Brightfield, 40× oil-immersion objective; bone marrow aspirate smear
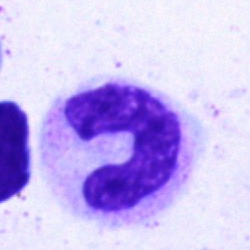Morphological class — band neutrophil.